Bone marrow aspirate smear
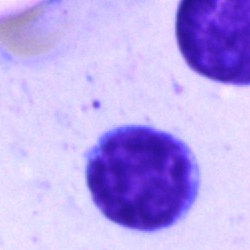

Specimen: bone marrow aspirate smear.
Classification: lymphocyte.
Lineage: lymphoid.